Bone marrow aspirate smear — 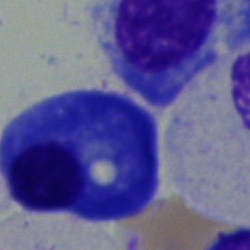 Plasmacyte.